Bone marrow aspirate smear: 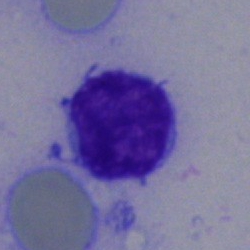Q: What type of cell is this?
A: This is a lymphocyte.